Bone marrow aspirate smear: 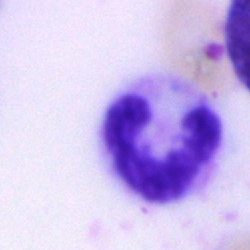 Impression — neutrophil (segmented).